Cropped around one cell; bone marrow aspirate smear
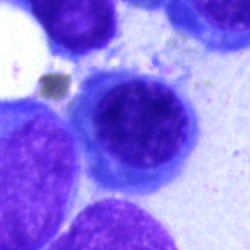Q: Which cell type is shown here?
A: A normoblast.